Bone marrow smear.
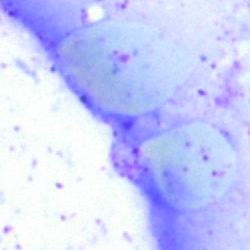
Cell type = artifact.